Bone marrow smear:
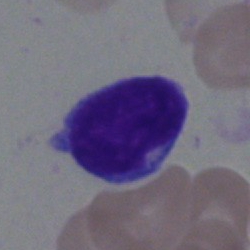 Q: What cell is this?
A: Lymphocyte.